Peripheral blood film: 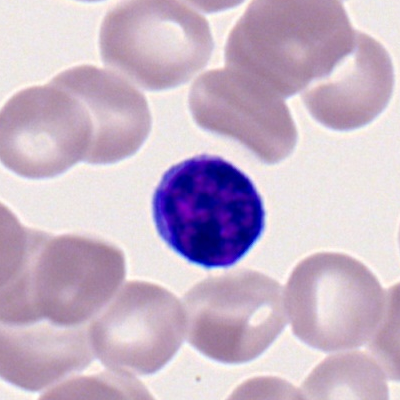Q: What is the morphological classification of this cell?
A: Lymphocyte.